Bone marrow aspirate smear · cropped around one cell · 40× objective, oil immersion.
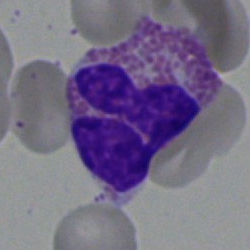The cell shown is an eosinophilic granulocyte.